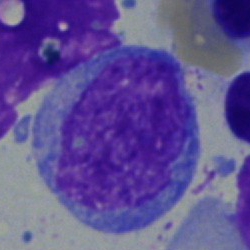

Morphological class = blast cell.